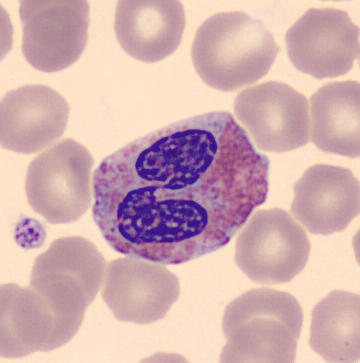 The classification is eosinophil.